Bone marrow aspirate smear
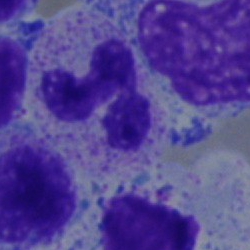 A neutrophil (segmented).